Cell of interest centered in the field. Brightfield microscopy, 40× oil immersion. Bone marrow aspirate smear — 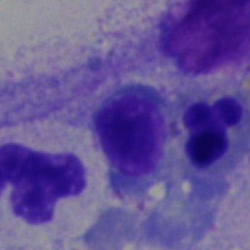

Specimen: bone marrow aspirate smear.
Cell type: nucleated red cell.
Lineage: erythroid.